MGG-stained; bone marrow smear — 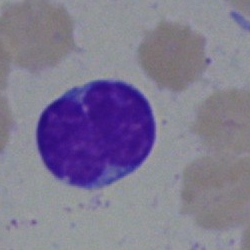
Q: Identify the cell.
A: Lymphocyte.